May-Grünwald-Giemsa stain. Bone marrow smear — 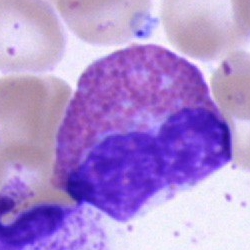 Impression — eosinophil.